Bone marrow aspirate smear — 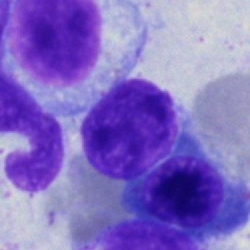The morphological class is lymphocyte.